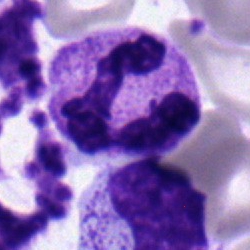Specimen: bone marrow aspirate smear.
Cell type: segmented neutrophil.